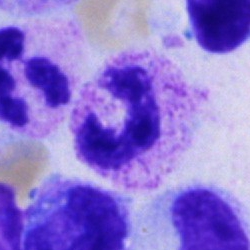
Polymorphonuclear neutrophil.